Bone marrow smear — 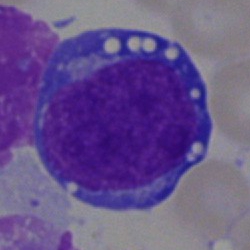
Impression — blast cell.